Bone marrow aspirate smear:
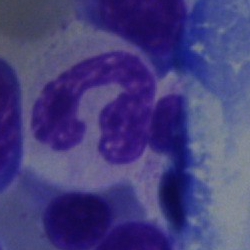Q: Which cell type is shown here?
A: A segmented neutrophil.